Bone marrow smear: 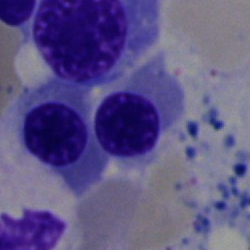Q: What is shown here?
A: A nucleated red blood cell.